Bone marrow smear — 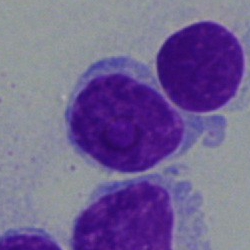

Q: What cell is this?
A: It is a lymphocyte.